Peripheral blood film. Image size 400×400: 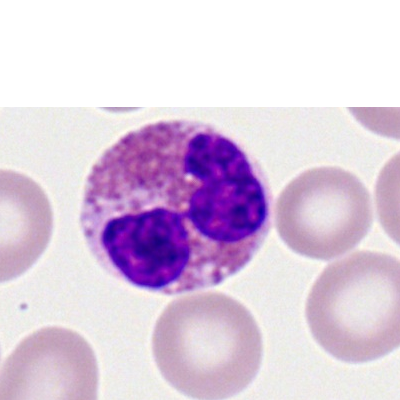Cell — eosinophil.